Bone marrow smear:
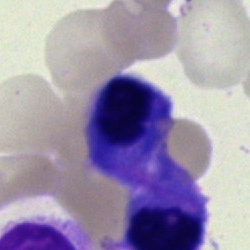 Showing a normoblast.